Bone marrow aspirate smear:
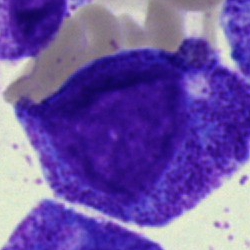

Morphology consistent with a progranulocyte.